Bone marrow aspirate smear · MGG-stained · 40× oil immersion:
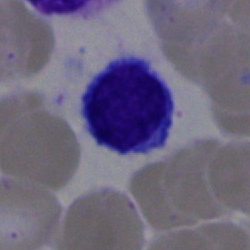
The cell type is lymphocyte.